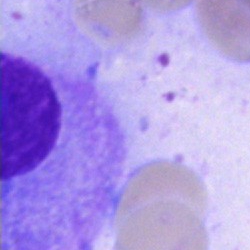The cell type is plasma cell.